Bone marrow aspirate smear: 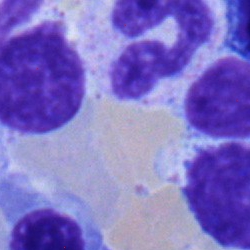 Cell type: neutrophil (segmented).